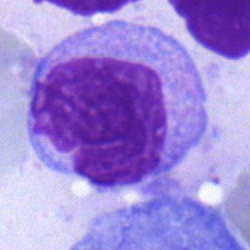

Specimen: bone marrow aspirate smear.
Morphological class: monocyte.
Lineage: myeloid.